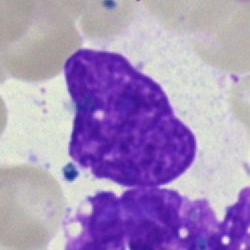Specimen: bone marrow aspirate smear.
Cell: artefact.